Cell of interest centered in the field · bone marrow aspirate smear — 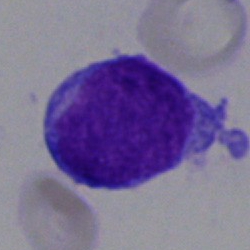Classification — blast.